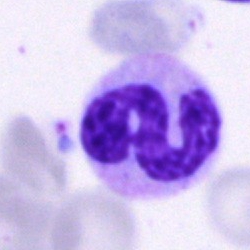 Morphological class = polymorphonuclear neutrophil.